May-Grünwald-Giemsa/Pappenheim stain. Bone marrow aspirate smear.
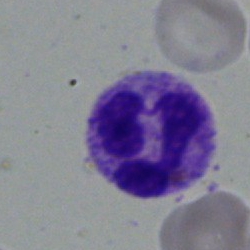 Cell type = segmented neutrophil.